Bone marrow aspirate smear:
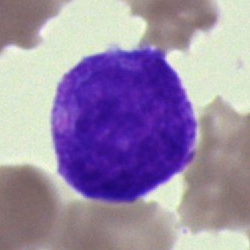

A blast cell.